Bone marrow smear.
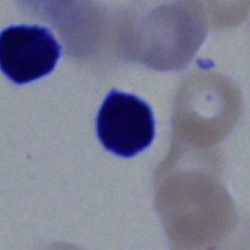

The classification is lymphocyte.